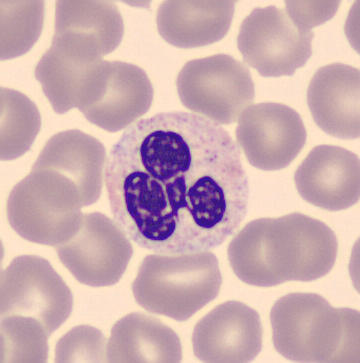

Peripheral blood smear.

{"cell_type": "segmented neutrophil"}